Bone marrow aspirate smear; 250×250 px: 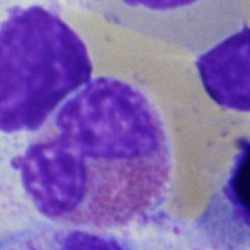This is an eosinophil.